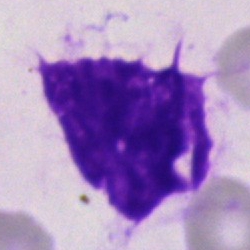

Q: What is shown here?
A: Artifact.